250×250 px · bone marrow smear: 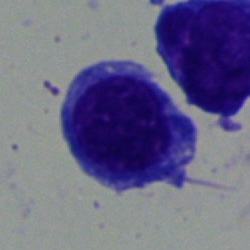

The cell type is nucleated red cell.